Bone marrow smear. 40× objective, oil immersion:
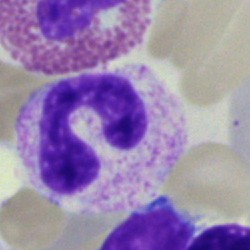Impression — neutrophil (segmented).